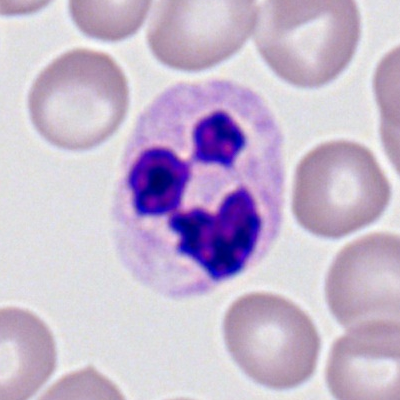The morphological class is neutrophil (segmented).